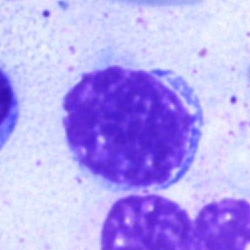 Q: What type of cell is this?
A: Lymphocyte.